Bone marrow smear; 250 by 250 pixels; single-cell crop:
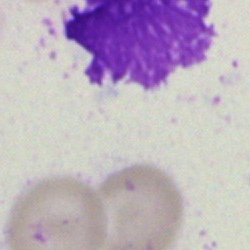The cell shown is an artefact.